Bone marrow aspirate smear:
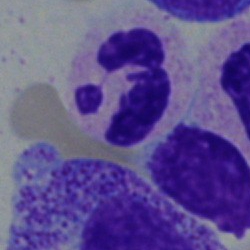
Morphology → segmented neutrophil.